40× objective, oil immersion. Bone marrow smear. 250 by 250 pixels.
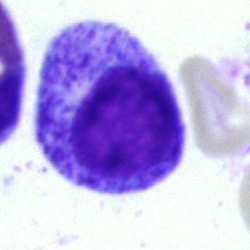 This is a myelocyte.